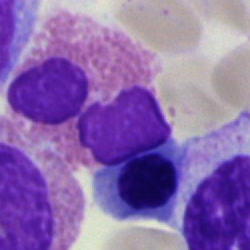 Cell = eosinophil.